Bone marrow aspirate smear · Pappenheim-stained: 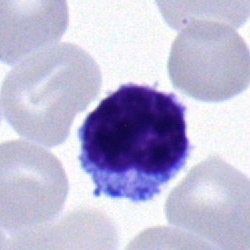Q: Identify the cell.
A: Lymphocyte.